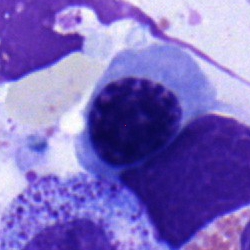
Impression — nucleated red cell.